Bone marrow aspirate smear. Image size 250×250 — 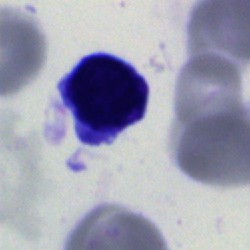 Blast cell.